Peripheral blood film: 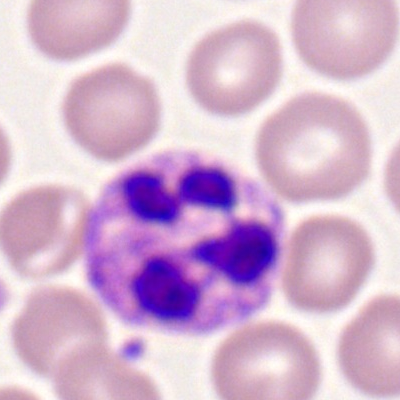 Q: What cell is this?
A: A segmented neutrophil.